Bone marrow smear: 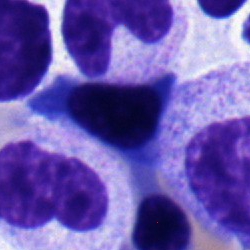 Impression — stab cell.